Pappenheim-stained; bone marrow smear: 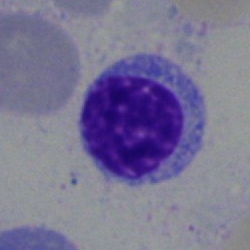Specimen: bone marrow smear.
Cell: normoblast.
Lineage: erythroid.